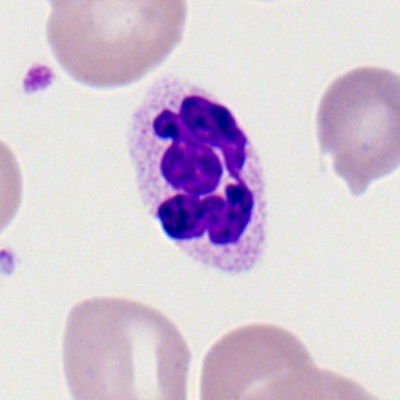 {"cell_type": "segmented neutrophil", "lineage": "myeloid"}